Bone marrow smear:
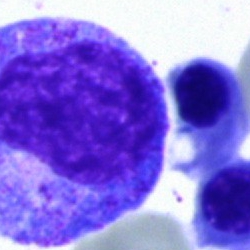

Morphology — progranulocyte.